Bone marrow smear: 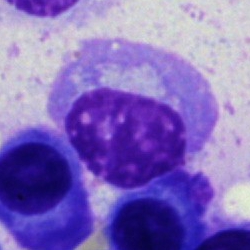 Impression — plasma cell.